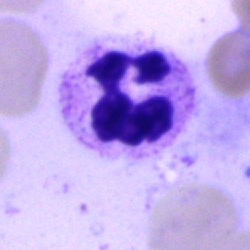

Cell at the center identified as a segmented neutrophil.